Cropped around one cell · bone marrow smear · MGG-stained.
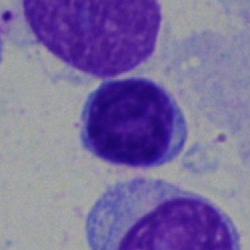
Impression — lymphocyte.